Bone marrow smear. Pappenheim-stained:
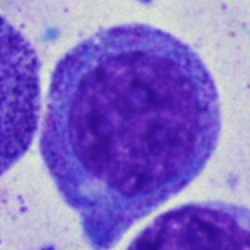
Classification = promyelocyte.